Bone marrow aspirate smear.
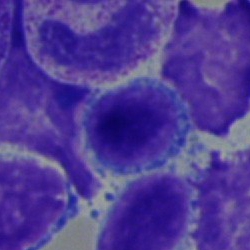

Cell at the center identified as a lymphocyte.